Cell of interest centered in the field; bone marrow aspirate smear
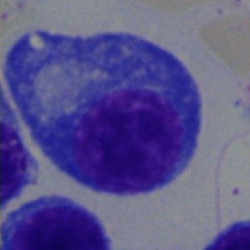Impression — plasmacyte.